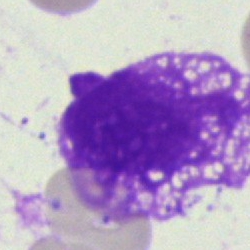

The morphological class is artefact.